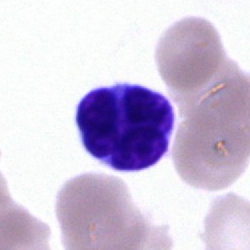

Specimen: bone marrow smear.
Cell: lymphocyte.
Lineage: lymphoid.